Single-cell crop · peripheral blood film · Romanowsky stain
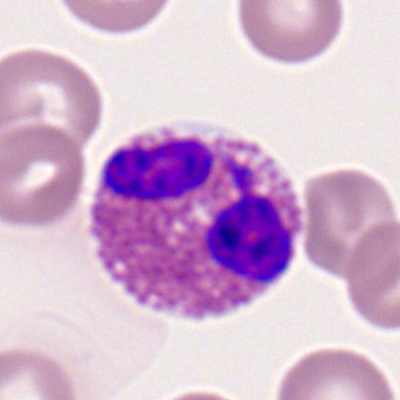

The cell type is eosinophil.